Single-cell crop. Brightfield, 40× oil-immersion objective. Bone marrow aspirate smear:
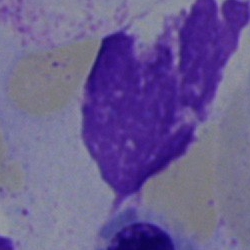
An artifact.